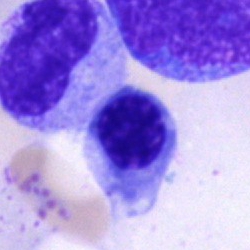 A nucleated red blood cell.